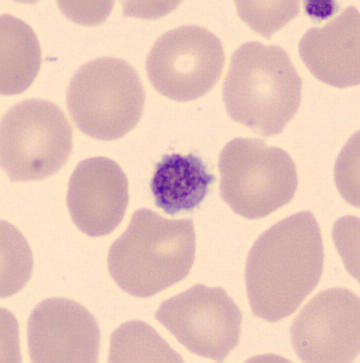 Image: Peripheral blood film.
Morphology consistent with a platelet (thrombocyte).